Bone marrow smear
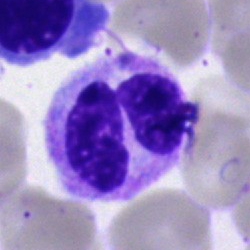

Q: What type of cell is this?
A: A neutrophil (segmented).